Bone marrow aspirate smear.
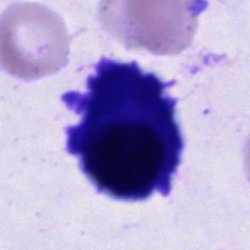 Q: What is the morphological classification of this cell?
A: It is a plasma cell.